MGG-stained. Bone marrow smear:
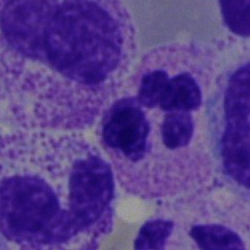Specimen: bone marrow aspirate smear.
Cell: neutrophil (segmented).
Lineage: myeloid.